Bone marrow aspirate smear · single-cell crop · brightfield microscopy, 40× oil immersion: 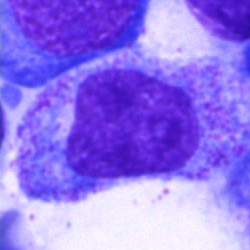Morphological class = progranulocyte.